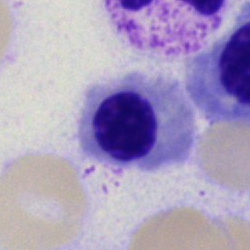

Cell type: nucleated red cell.